Bone marrow aspirate smear:
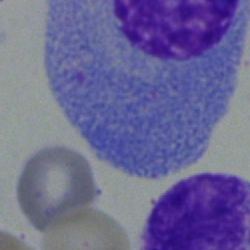
Morphology — plasma cell.